Peripheral blood film — 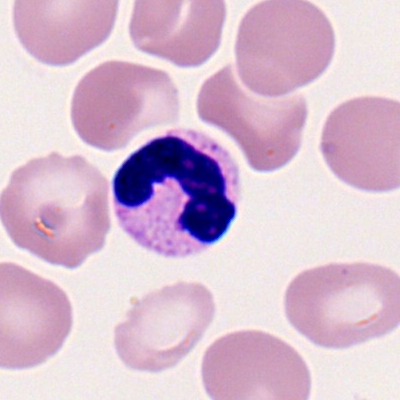

Q: What type of cell is this?
A: It is a polymorphonuclear neutrophil.